Single-cell crop. Bone marrow smear. 250 by 250 pixels
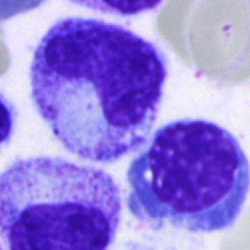

Cell = metamyelocyte.